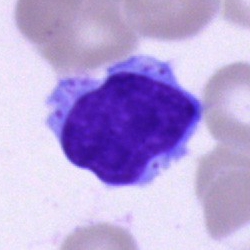
Morphology consistent with a lymphocyte.